Bone marrow aspirate smear.
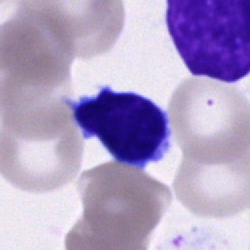 Cell at the center identified as a lymphocyte.